100× objective, oil immersion · peripheral blood smear
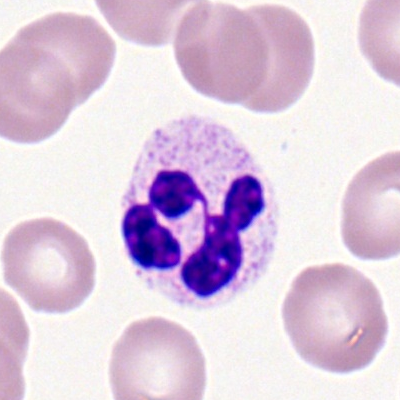 Cell at the center identified as a polymorphonuclear neutrophil.